Cell of interest centered in the field; bone marrow aspirate smear: 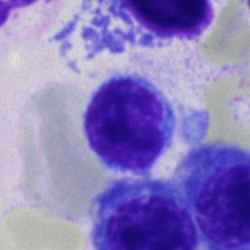Morphology consistent with a lymphocyte.